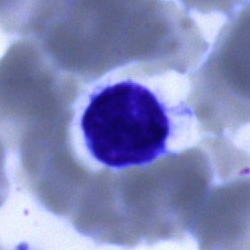 Classification = lymphocyte.